Bone marrow aspirate smear
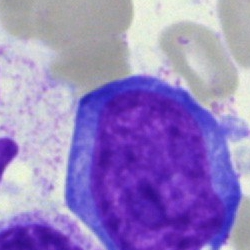

Q: What type of cell is this?
A: This is a proerythroblast.